Bone marrow aspirate smear
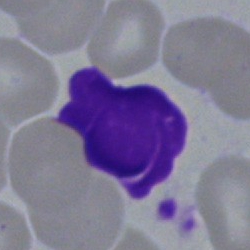 Cell type = artifact.